Image size 250×250. Bone marrow aspirate smear. Cropped around one cell
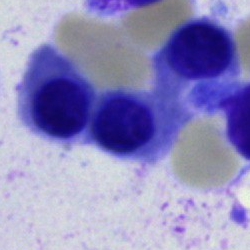 This is a normoblast.